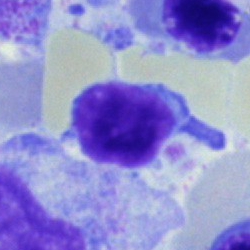
The cell shown is a lymphocyte.